Bone marrow smear; brightfield microscopy, 40× oil immersion; image size 250×250
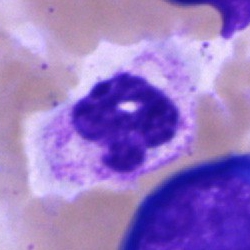

A polymorphonuclear neutrophil.